Bone marrow aspirate smear. Cell of interest centered in the field: 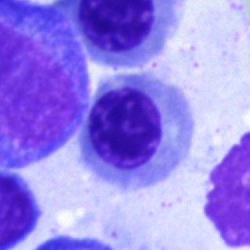 Impression → normoblast.